Bone marrow aspirate smear.
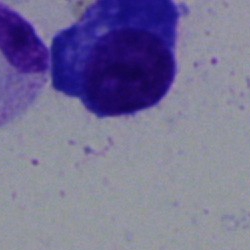

The cell is plasmacyte.